Image size 250×250. Bone marrow aspirate smear
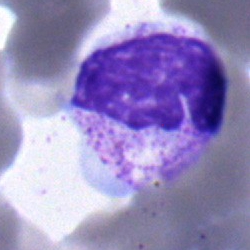Classification = neutrophil (band).